Bone marrow smear; 250 by 250 pixels
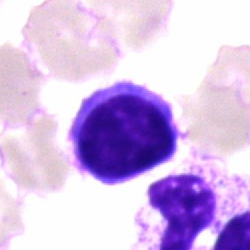Q: What cell is this?
A: Lymphocyte.